Bone marrow smear — 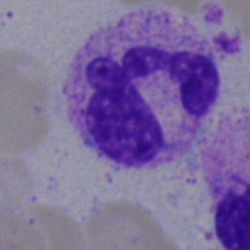
Impression — segmented neutrophil.